Bone marrow aspirate smear. Pappenheim-stained
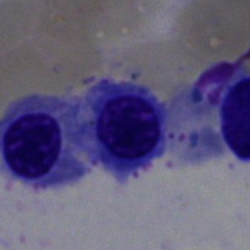Impression → erythroblast.